Image size 250×250. Bone marrow smear: 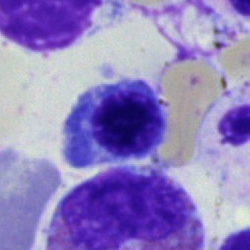
Showing a nucleated red cell.